Bone marrow aspirate smear: 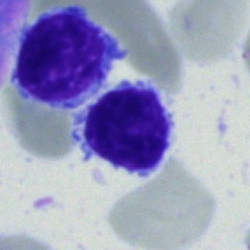
Morphological class — lymphocyte.